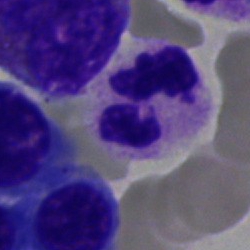Impression — polymorphonuclear neutrophil.